Peripheral blood smear.
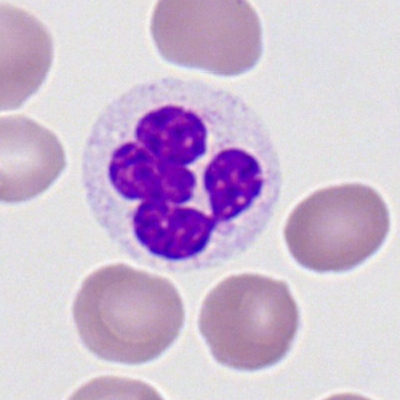

Cell — neutrophil (segmented).